Bone marrow aspirate smear.
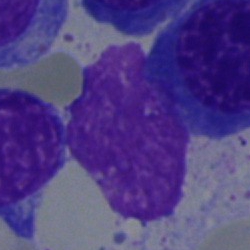 This is an artefact.